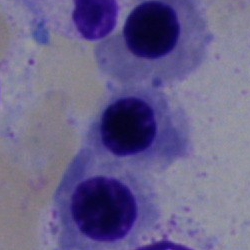Q: What cell is this?
A: A normoblast.